Bone marrow aspirate smear — 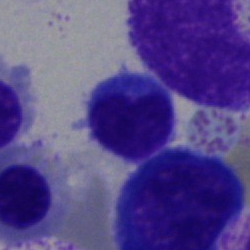

Morphology → lymphocyte.